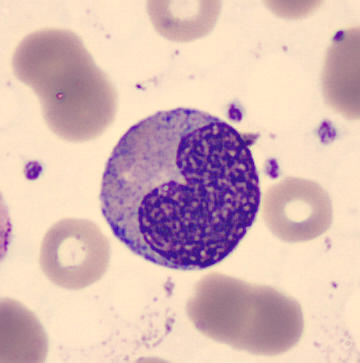 A metamyelocyte on a peripheral blood smear.